Field centered on one cell; 250 by 250 pixels; bone marrow aspirate smear:
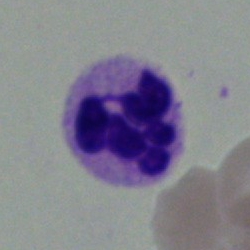 Segmented neutrophil.